Bone marrow aspirate smear — 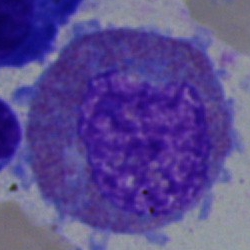Cell type: eosinophil.